Field centered on one cell · bone marrow aspirate smear · MGG-stained
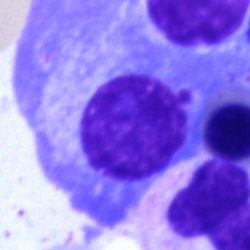
Impression → plasmacyte.